Bone marrow smear. 40× oil immersion:
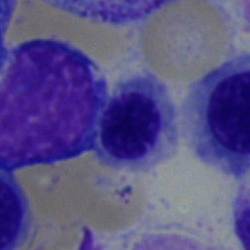{"cell_type": "normoblast"}